Peripheral blood film
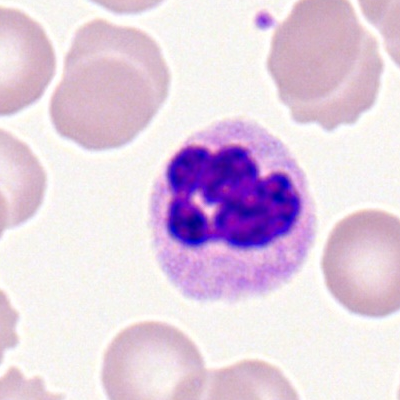Classification: neutrophil (segmented).